Bone marrow smear; Pappenheim-stained; brightfield, 40× oil-immersion objective — 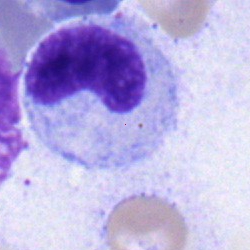
Q: What type of cell is this?
A: Metamyelocyte.